Peripheral blood smear.
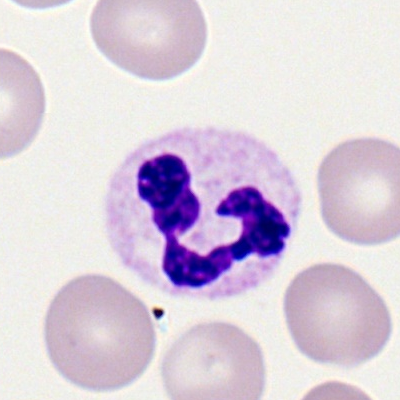

Specimen: peripheral blood smear.
Cell: segmented neutrophil.